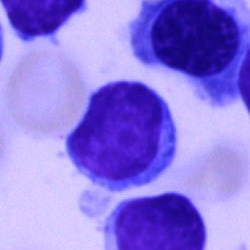
Morphological class = lymphocyte.